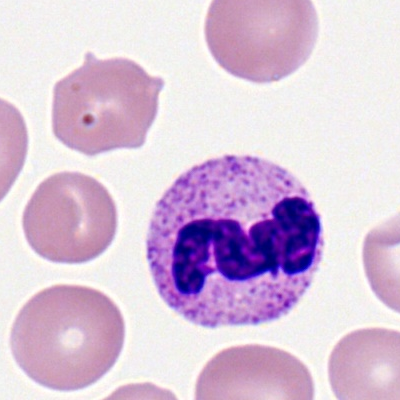
Q: What type of cell is this?
A: This is a neutrophil (segmented).